Bone marrow smear — 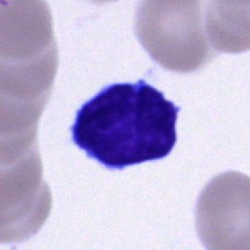 Q: What is the morphological classification of this cell?
A: It is a lymphocyte.